Bone marrow aspirate smear: 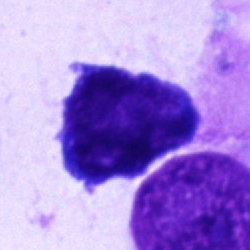Q: Identify the cell.
A: A blast.